Bone marrow aspirate smear. 40× objective, oil immersion:
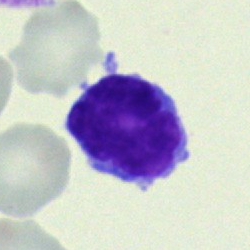
Cell = lymphocyte.